Cell of interest centered in the field. Bone marrow aspirate smear: 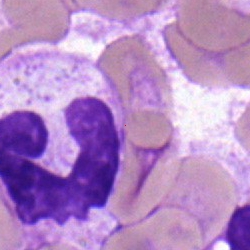Cell — polymorphonuclear neutrophil.